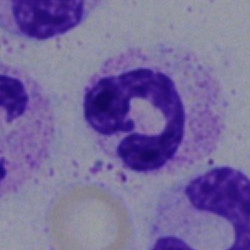Cell at the center identified as a neutrophil (segmented).